Bone marrow aspirate smear.
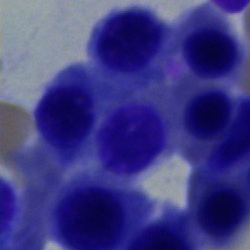
Cell: erythroblast.